Bone marrow aspirate smear:
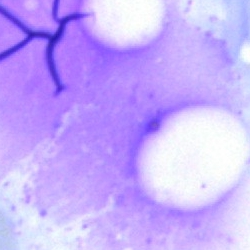

Morphology consistent with an artefact.